Bone marrow aspirate smear — 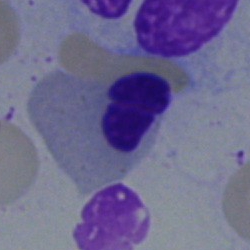 Q: Which cell type is shown here?
A: This is a normoblast.